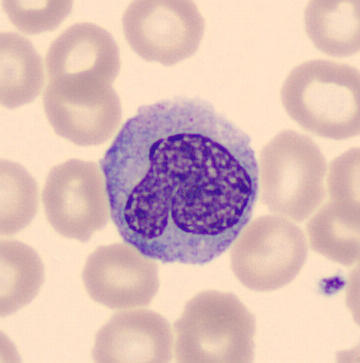 {"cell_type": "monocyte", "lineage": "myeloid"}